Cell of interest centered in the field; bone marrow smear.
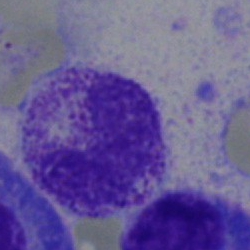 Q: What is the morphological classification of this cell?
A: This is a band-form neutrophil.